Bone marrow aspirate smear
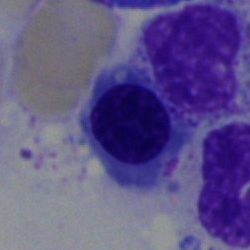
Impression → nucleated red cell.